Bone marrow aspirate smear:
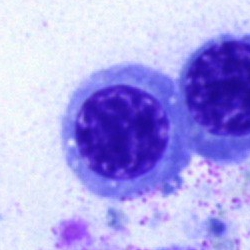Morphology → normoblast.